Bone marrow aspirate smear — 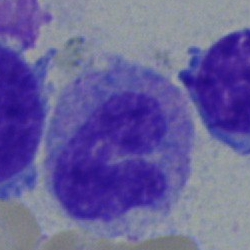
Q: What is the morphological classification of this cell?
A: This is a monocyte.